Bone marrow aspirate smear · brightfield, 40× oil-immersion objective · May-Grünwald-Giemsa/Pappenheim stain: 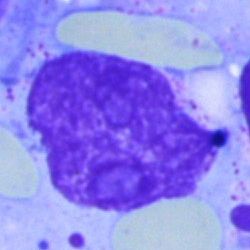 {"cell_type": "artefact"}